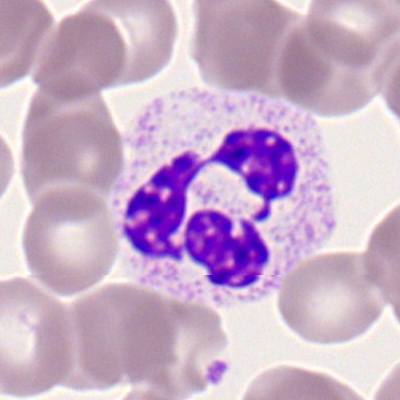 Q: Identify the cell.
A: A segmented neutrophil.